Peripheral blood smear
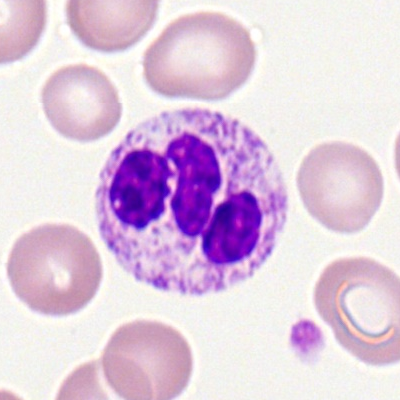
The cell shown is a segmented neutrophil.